Bone marrow smear: 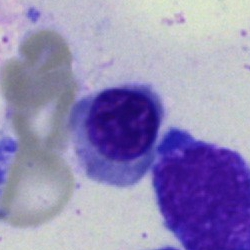

Impression — nucleated red blood cell.